Bone marrow aspirate smear; cropped around one cell; brightfield microscopy, 40× oil immersion — 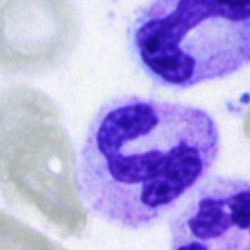Morphological class: polymorphonuclear neutrophil.